Peripheral blood film:
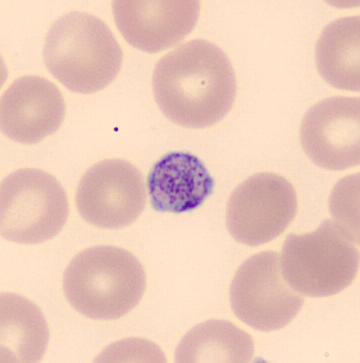
Classification — platelet.